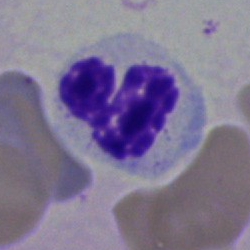Classification: segmented neutrophil.